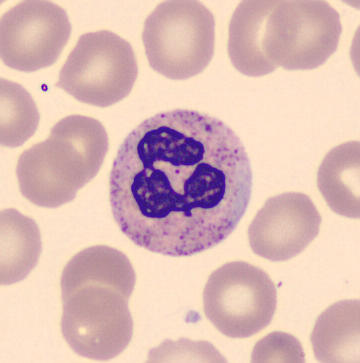 Q: Identify the cell.
A: A neutrophil (segmented).

Preparation: Peripheral blood film.